Image size 250×250. May-Grünwald-Giemsa/Pappenheim stain. Bone marrow smear: 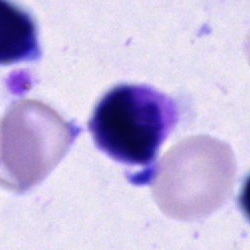 This is an unidentifiable cell.